Bone marrow aspirate smear: 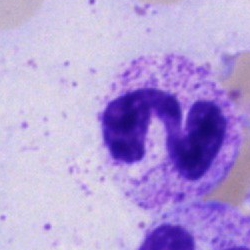Q: What type of cell is this?
A: This is a neutrophil (segmented).